Bone marrow smear — 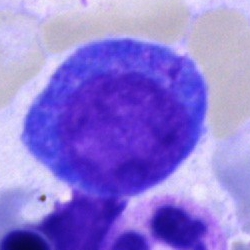 Cell type — progranulocyte.